Bone marrow aspirate smear
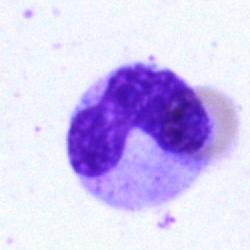 {"cell_type": "band neutrophil"}